Field centered on one cell. Bone marrow smear.
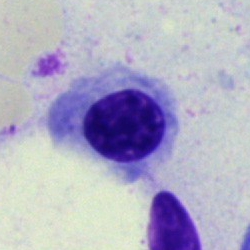 Q: What type of cell is this?
A: It is a normoblast.